Bone marrow aspirate smear:
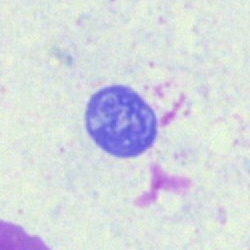Q: What is shown here?
A: An artifact.